Bone marrow smear — 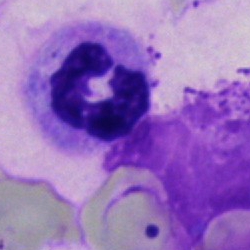 The classification is neutrophil (segmented).